Bone marrow aspirate smear
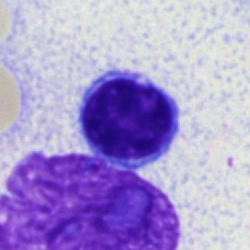Q: What is the morphological classification of this cell?
A: This is a lymphocyte.